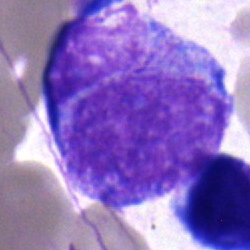

Specimen: bone marrow smear.
Classification: blast.